Bone marrow smear. 250×250. Cell of interest centered in the field
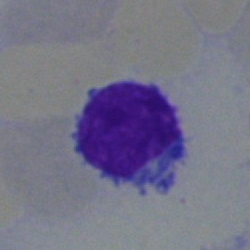
Classification: lymphocyte.